40× oil immersion; bone marrow smear:
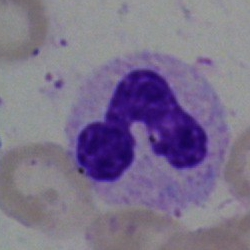Morphology — polymorphonuclear neutrophil.